Bone marrow smear; cropped around one cell: 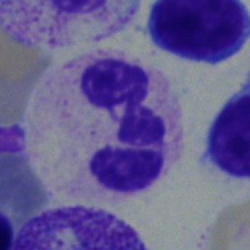

Q: Identify the cell.
A: A segmented neutrophil.